Bone marrow aspirate smear — 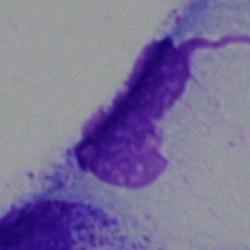

This is an artifact.